Bone marrow aspirate smear. Image size 250×250.
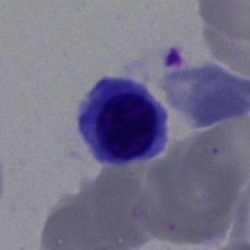

An erythroblast.